Bone marrow aspirate smear: 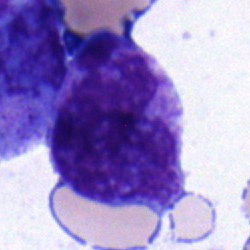 Q: Which cell type is shown here?
A: A blast.